250×250 px · bone marrow aspirate smear
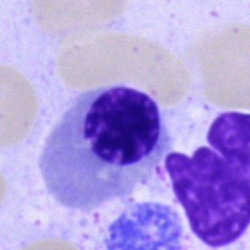

Impression → normoblast.